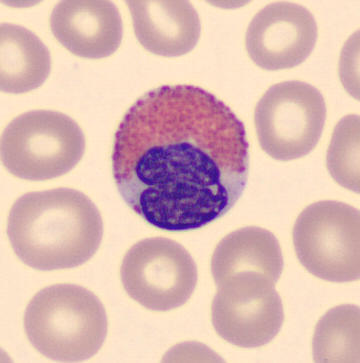

Specimen: peripheral blood film.
Morphological class: eosinophilic granulocyte.
Lineage: myeloid.